Bone marrow aspirate smear.
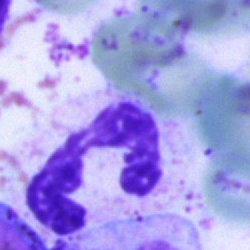

The morphological class is polymorphonuclear neutrophil.